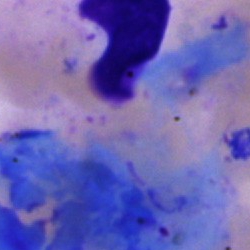
An artefact on a bone marrow smear.